Bone marrow aspirate smear. Image size 250×250: 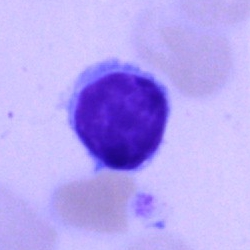{"cell_type": "lymphocyte", "lineage": "lymphoid"}